Peripheral blood film · May-Grünwald-Giemsa-stained
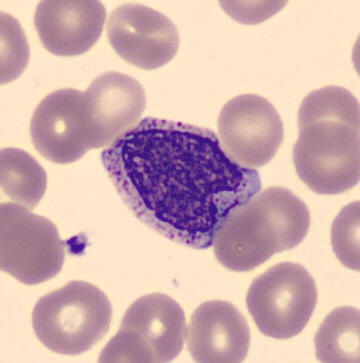Impression — myelocyte.